Brightfield microscopy, 40× oil immersion. Bone marrow aspirate smear. Field centered on one cell
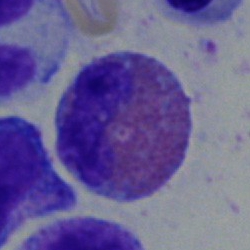

Showing an eosinophil.